Bone marrow smear:
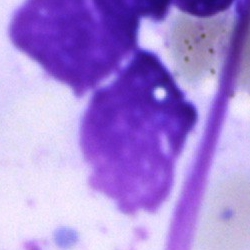
Q: What is shown here?
A: An artifact.